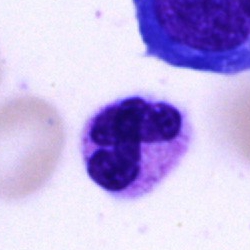Cell = neutrophil (segmented).